Bone marrow aspirate smear.
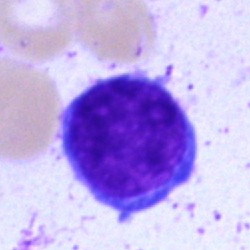 A lymphocyte.